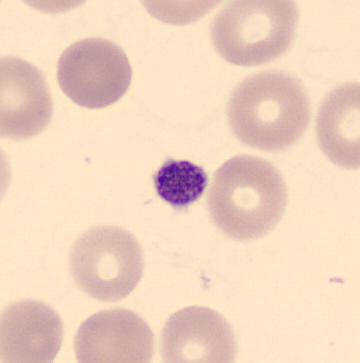

A platelet (thrombocyte). Preparation: Peripheral blood film; 360 by 363 pixels.